Single-cell crop · bone marrow smear · Pappenheim-stained: 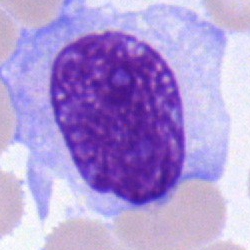

This is a blast.